Peripheral blood film
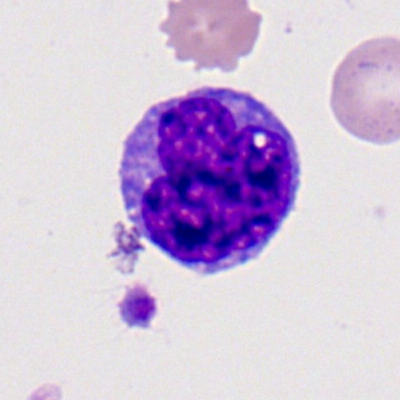 The morphological class is monocyte.